Bone marrow aspirate smear — 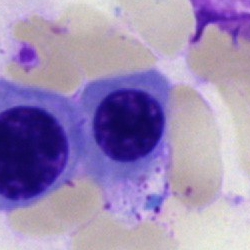This is a nucleated red blood cell.